Image size 250×250 · bone marrow smear:
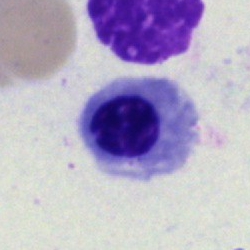
Cell: erythroblast.